Peripheral blood film:
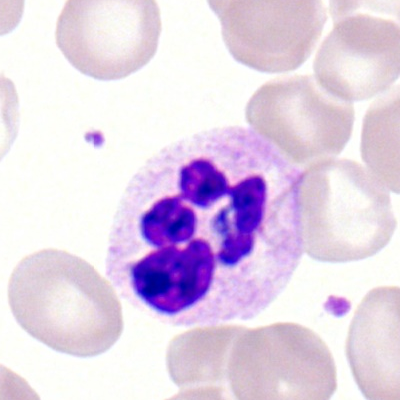

The cell is neutrophil (segmented).